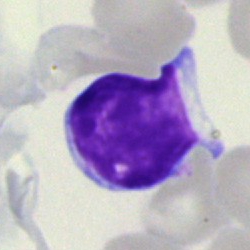

Q: What is the morphological classification of this cell?
A: A lymphocyte.